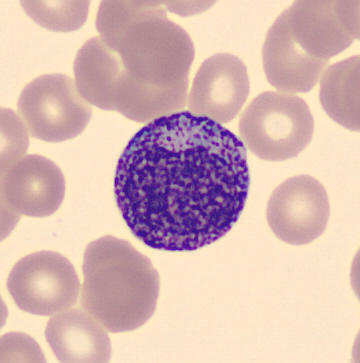
Q: What is this?
A: This is a myelocyte. Preparation: Peripheral blood film.